Bone marrow aspirate smear. 250×250 px — 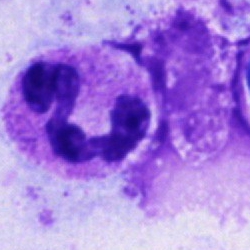

This is a neutrophil (segmented).